250 by 250 pixels; bone marrow aspirate smear — 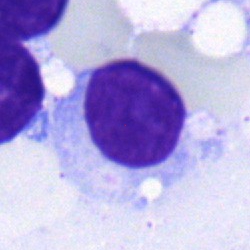Q: What type of cell is this?
A: A lymphocyte.